40× objective, oil immersion; bone marrow smear — 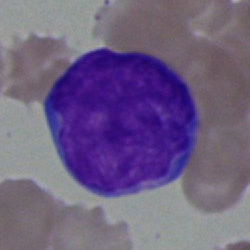
Morphology consistent with a blast.